May-Grünwald-Giemsa/Pappenheim stain; image size 250×250; bone marrow smear — 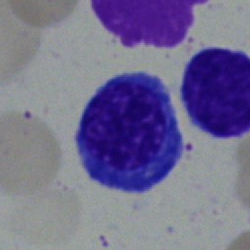

Specimen: bone marrow aspirate smear.
Cell: normoblast.
Lineage: erythroid.